Bone marrow aspirate smear
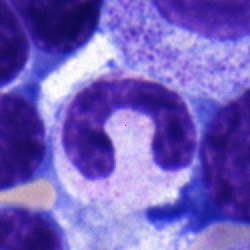The cell shown is a neutrophil (band).